Bone marrow aspirate smear: 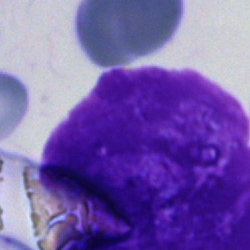
This is an artifact.